Pappenheim-stained. Bone marrow smear: 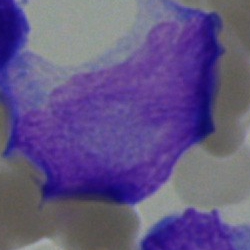A blast.